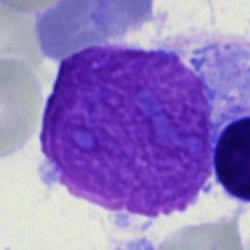Morphology → artifact.